Peripheral blood smear. Romanowsky stain: 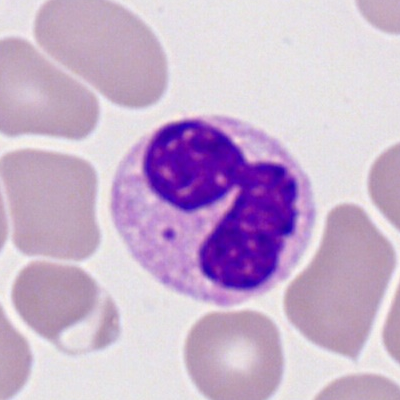

The cell type is neutrophil (segmented).